Bone marrow aspirate smear: 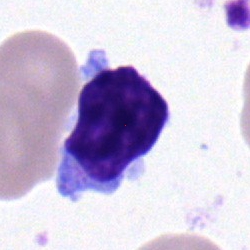
Impression → lymphocyte.